Peripheral blood smear; 100× objective, oil immersion.
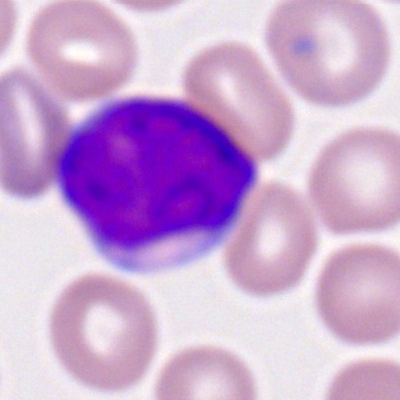Specimen: peripheral blood smear.
Cell type: myeloid blast.